250×250 · bone marrow smear:
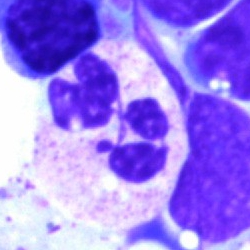

The classification is segmented neutrophil.